40× oil immersion. Bone marrow smear: 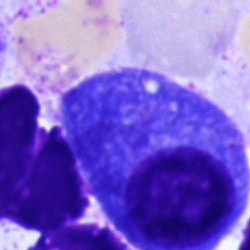

Specimen: bone marrow smear.
Classification: plasmacyte.